Bone marrow smear — 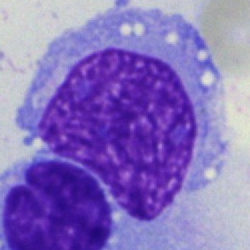
Q: What is shown here?
A: It is a blast cell.